Bone marrow smear — 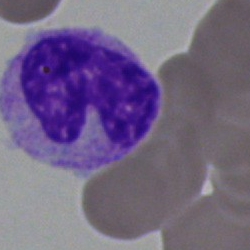
Q: Identify the cell.
A: A stab cell.